Bone marrow smear.
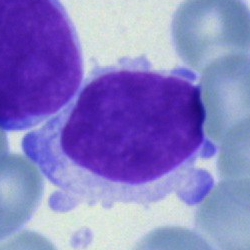 Impression → lymphocyte.